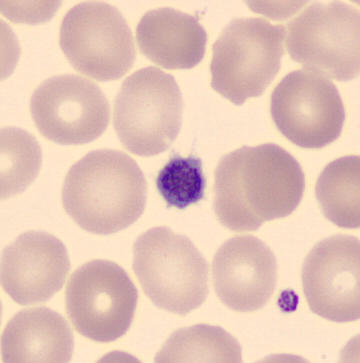

Peripheral blood film.
Morphology → thrombocyte.